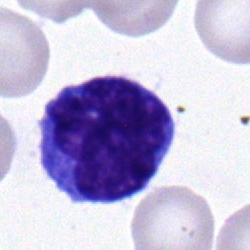 {"cell_type": "monocyte", "lineage": "myeloid"}